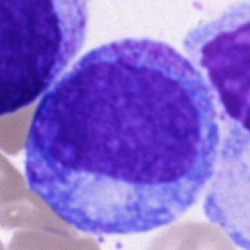

Q: Which cell type is shown here?
A: This is a promyelocyte.